Bone marrow aspirate smear:
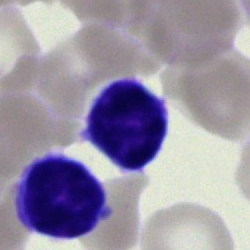

Morphology → lymphocyte.